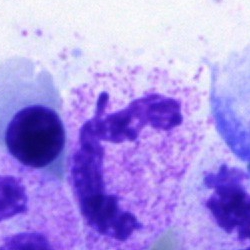

Cell type: neutrophil (segmented).